Bone marrow smear. Cropped around one cell: 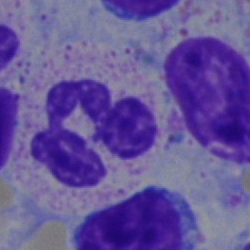

Cell — segmented neutrophil.